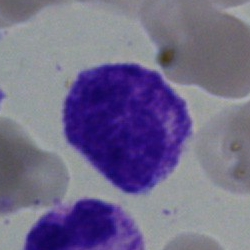 Cell type: myelocyte.